Bone marrow aspirate smear — 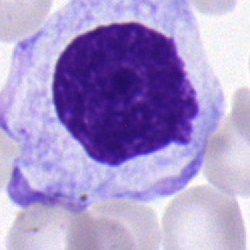Specimen: bone marrow smear.
Classification: myelocyte.
Lineage: myeloid.